Bone marrow aspirate smear; MGG-stained; 40× objective, oil immersion: 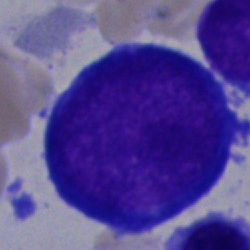{"cell_type": "pronormoblast"}